250×250 px · bone marrow smear · May-Grünwald-Giemsa stain
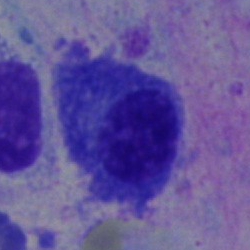

Morphological class: plasmacyte.